Bone marrow smear
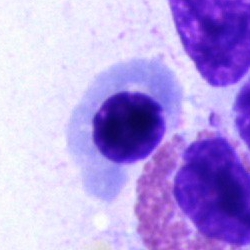

Showing a nucleated red blood cell.